250×250 · bone marrow aspirate smear: 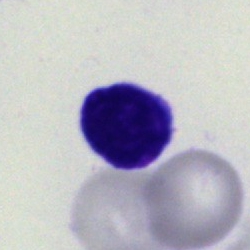Q: What is shown here?
A: Blast.